Bone marrow smear; brightfield microscopy, 40× oil immersion; cropped around one cell.
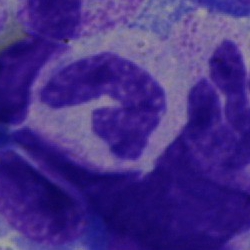
Neutrophil (segmented).